Bone marrow aspirate smear · 250×250.
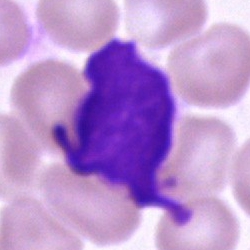 Q: What is shown here?
A: An artifact.